Bone marrow aspirate smear: 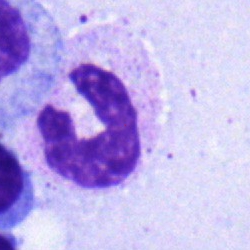 Q: What cell is this?
A: A band-form neutrophil.